Bone marrow aspirate smear — 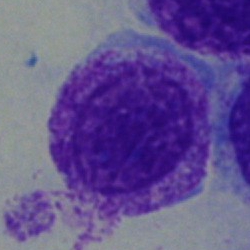Morphology consistent with a myelocyte.